Bone marrow aspirate smear. Cropped around one cell:
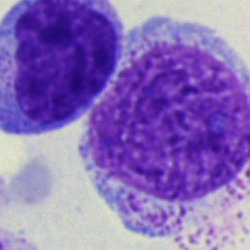

Classification: artifact.